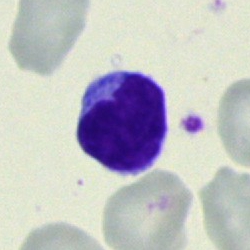
The classification is lymphocyte.